40× oil immersion; bone marrow smear.
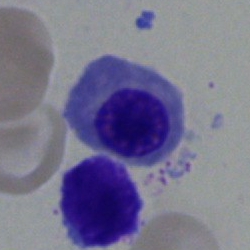
The classification is nucleated red cell.